Brightfield, 40× oil-immersion objective · bone marrow aspirate smear.
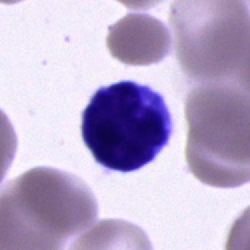
This is a lymphocyte.